250×250. Bone marrow smear. Pappenheim-stained — 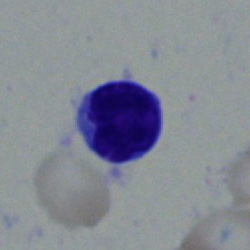 Showing a lymphocyte.